Field centered on one cell. 250×250. Bone marrow aspirate smear: 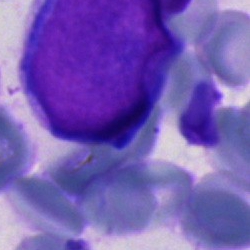 Specimen: bone marrow aspirate smear.
Classification: blast.